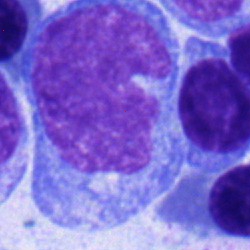

Cell = blast.